Bone marrow aspirate smear. 40× oil immersion.
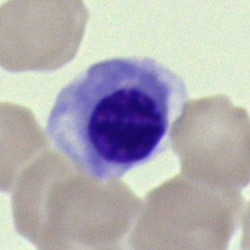
Morphology consistent with an erythroblast.